40× objective, oil immersion. Cell of interest centered in the field. Bone marrow smear:
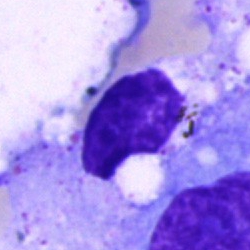
The cell is artifact.